Bone marrow aspirate smear: 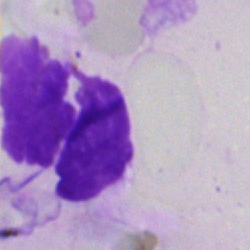
The cell shown is an artifact.